Bone marrow aspirate smear — 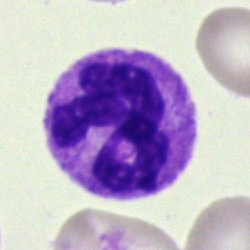

Classification = neutrophil (segmented).